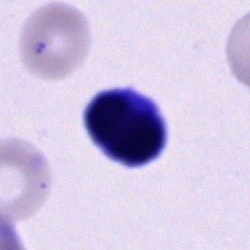Morphology → unidentifiable cell.